Peripheral blood film; Romanowsky-stained; image size 400×400:
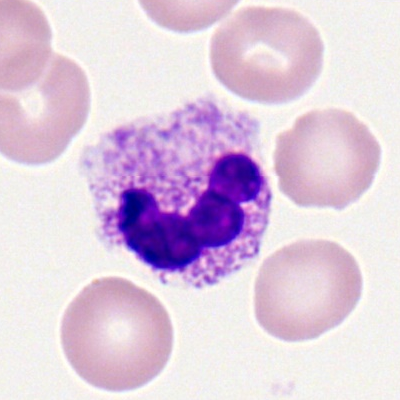 Cell at the center identified as a polymorphonuclear neutrophil.